Peripheral blood film: 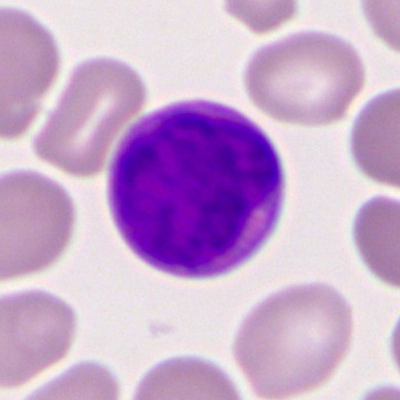 Cell type: myeloid blast.